Bone marrow aspirate smear: 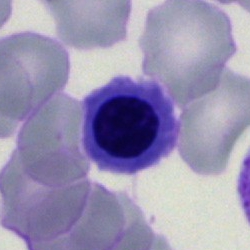{"cell_type": "normoblast"}